250 by 250 pixels · bone marrow aspirate smear:
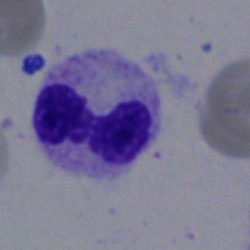 Segmented neutrophil.